Bone marrow smear — 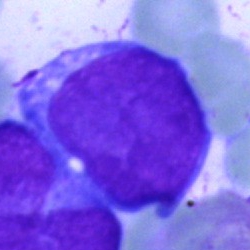

Cell at the center identified as a blast.